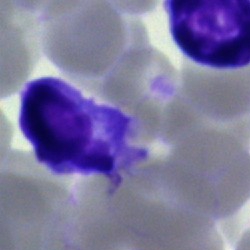

{"cell_type": "lymphocyte", "lineage": "lymphoid"}